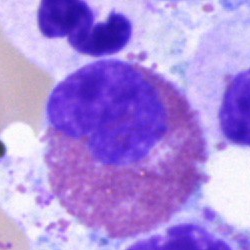 {"cell_type": "eosinophil", "lineage": "myeloid"}